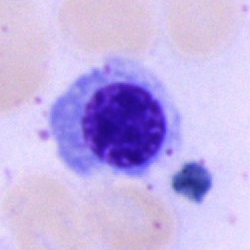Single-cell crop from a bone marrow smear: nucleated red cell.